100× oil immersion · peripheral blood smear · 400 by 400 pixels
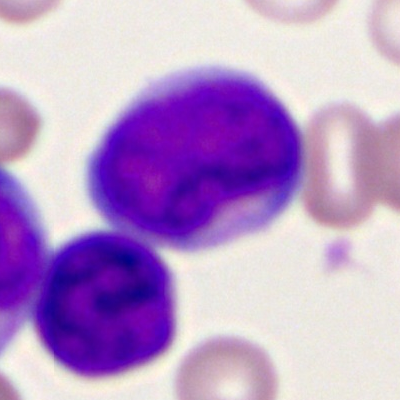Cell = myeloid blast.